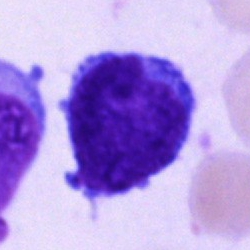
Q: What is shown here?
A: This is a blast.